Bone marrow aspirate smear · 250×250 px.
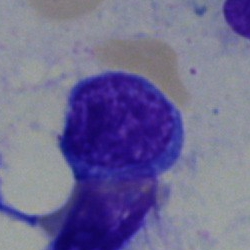Q: What type of cell is this?
A: Lymphocyte.